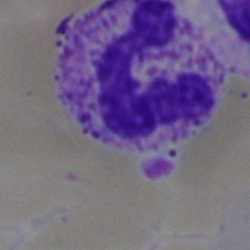
Cell type — segmented neutrophil.